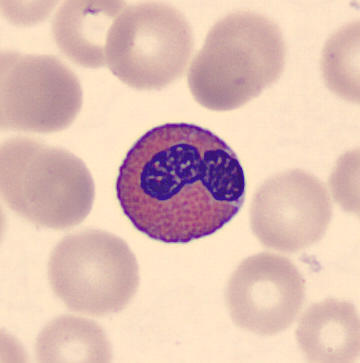 {"cell_type": "eosinophilic granulocyte", "lineage": "myeloid"} Preparation: Peripheral blood smear.